Bone marrow smear: 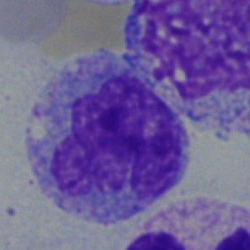 Q: Which cell type is shown here?
A: Monocyte.